Bone marrow aspirate smear:
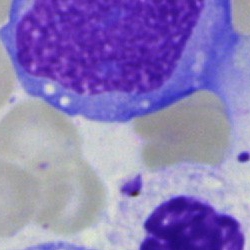Showing a blast cell.